Bone marrow aspirate smear; brightfield, 40× oil-immersion objective — 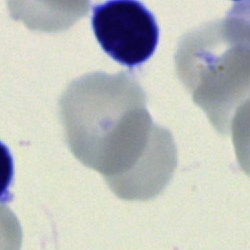

Morphology → lymphocyte.